40× objective, oil immersion. Bone marrow smear: 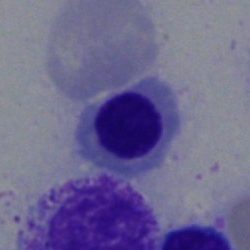Classification — erythroblast.